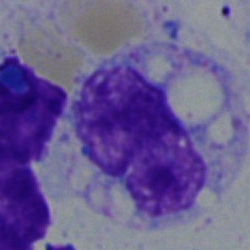{"cell_type": "monocyte", "lineage": "myeloid"}